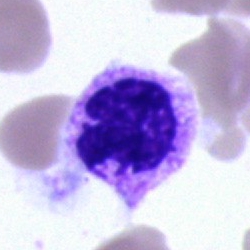Single-cell crop from a bone marrow smear: neutrophil (segmented).